MGG-stained. Bone marrow aspirate smear:
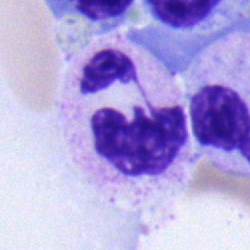

The classification is neutrophil (segmented).